May-Grünwald-Giemsa/Pappenheim stain; bone marrow aspirate smear; brightfield, 40× oil-immersion objective — 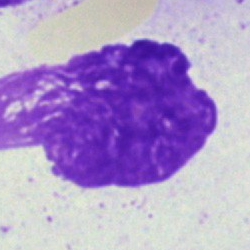Artefact.